Bone marrow aspirate smear · Pappenheim-stained: 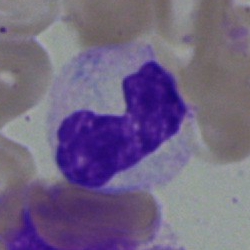
Showing a band-form neutrophil.